Cropped around one cell; bone marrow aspirate smear
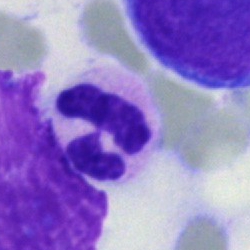
The cell shown is a polymorphonuclear neutrophil.